Bone marrow aspirate smear:
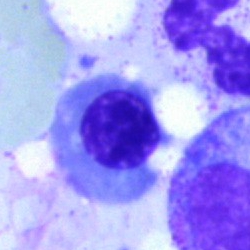A normoblast.